Bone marrow smear — 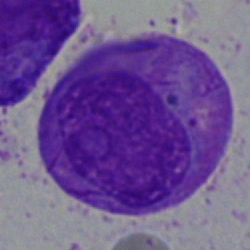

Specimen: bone marrow smear.
Classification: blast cell.